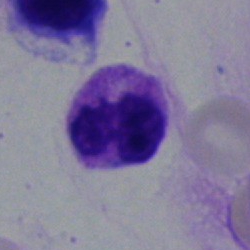

Cell — polymorphonuclear neutrophil.